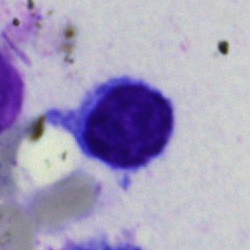
Morphological class — lymphocyte.